Single-cell crop · bone marrow smear.
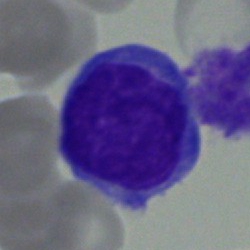
Morphological class = monocyte.